Bone marrow smear. Brightfield, 40× oil-immersion objective. MGG-stained — 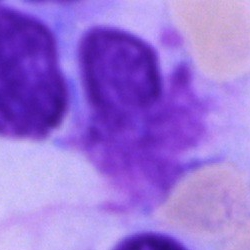

{"cell_type": "artifact"}